Bone marrow aspirate smear. 250×250 px: 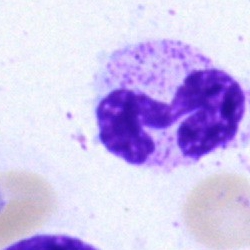 {"cell_type": "segmented neutrophil", "lineage": "myeloid"}